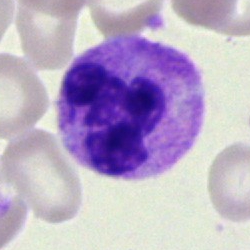
Impression — polymorphonuclear neutrophil.